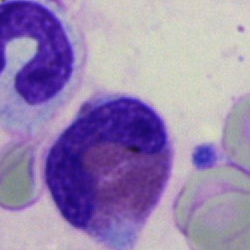Bone marrow aspirate smear, cell at the center — eosinophil.